Bone marrow aspirate smear:
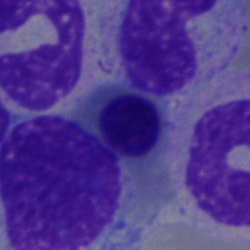Impression → erythroblast.